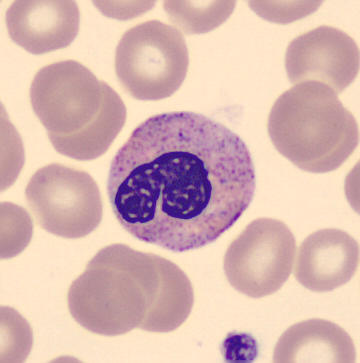Band neutrophil.